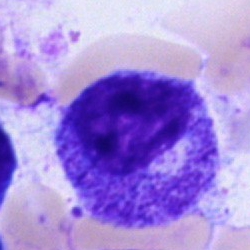
The cell shown is a myelocyte.